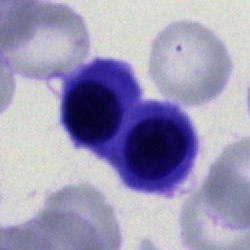Nucleated red cell.